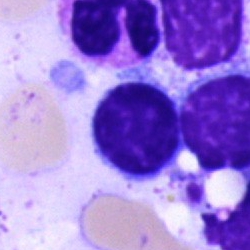

Specimen: bone marrow aspirate smear.
Morphological class: lymphocyte.
Lineage: lymphoid.